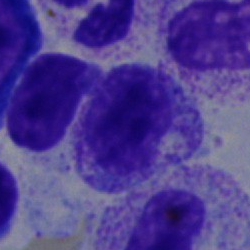

{"cell_type": "myelocyte"}